Bone marrow aspirate smear: 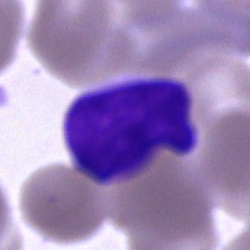 The cell shown is an artifact.